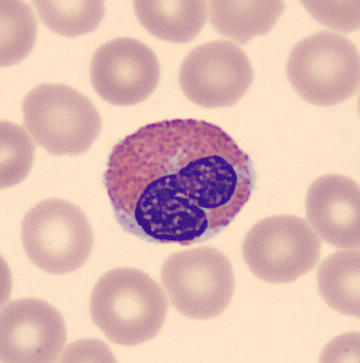
Specimen: peripheral blood smear.
Cell: eosinophilic granulocyte.
Lineage: myeloid.
Imaged on a CellaVision DM96 analyser.